Bone marrow aspirate smear · May-Grünwald-Giemsa/Pappenheim stain
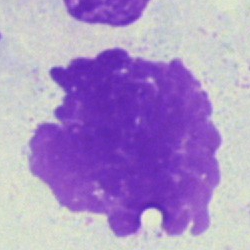Morphological class — artifact.